Bone marrow smear · 40× oil immersion: 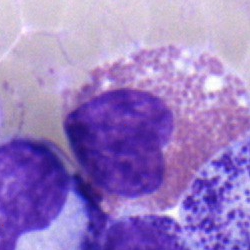 An eosinophilic granulocyte.